May-Grünwald-Giemsa stain. Bone marrow aspirate smear. Brightfield microscopy, 40× oil immersion: 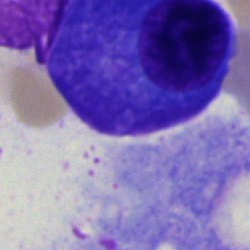
A plasma cell.